Bone marrow smear · 40× oil immersion · 250×250:
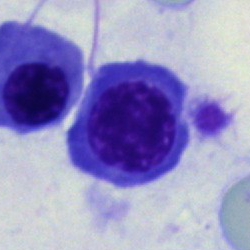 Morphology consistent with a nucleated red cell.